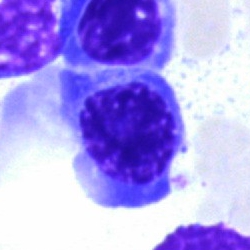Showing a nucleated red cell.